Peripheral blood smear — 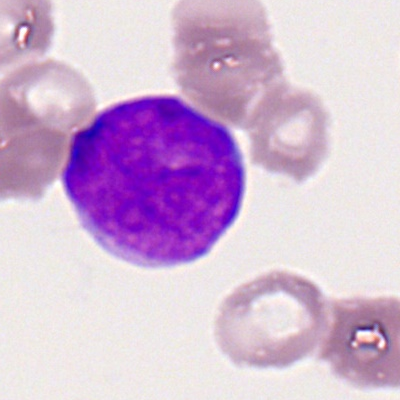

Showing a myeloblast.